Bone marrow aspirate smear.
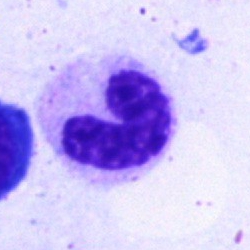
Q: Identify the cell.
A: It is a band neutrophil.